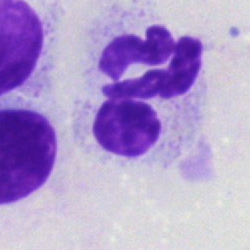

Bone marrow aspirate smear, cell at the center — neutrophil (segmented).